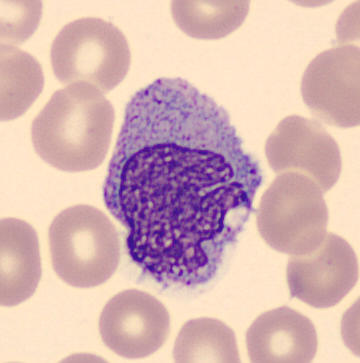

Peripheral blood smear.
Morphological class — monocyte.